Image size 250×250; bone marrow smear; brightfield, 40× oil-immersion objective
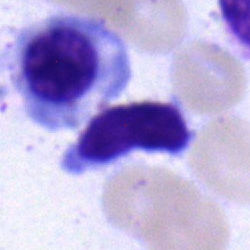 Cell at the center identified as a lymphocyte.